Bone marrow aspirate smear: 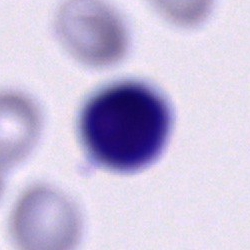

Impression — unidentifiable cell.